Bone marrow aspirate smear. 250×250 px — 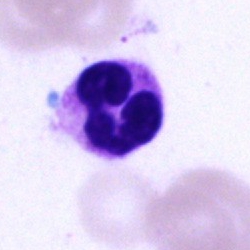 Impression — polymorphonuclear neutrophil.